Bone marrow aspirate smear; 250×250 — 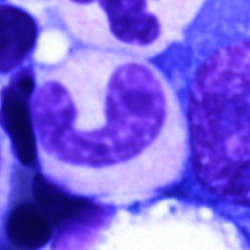 Impression → neutrophil (band).